Bone marrow smear. MGG-stained. Image size 250×250:
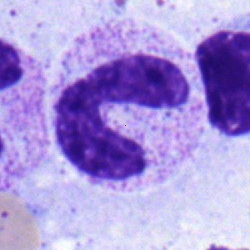
Impression → band-form neutrophil.